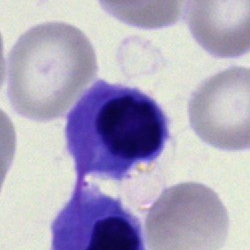 Cell type = nucleated red cell.